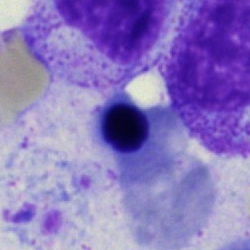 Specimen: bone marrow aspirate smear.
Cell: erythroblast.